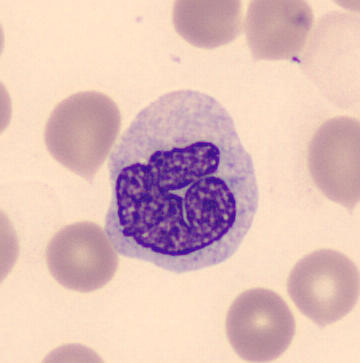 Showing a monocyte. Image: Peripheral blood film; 360×363.